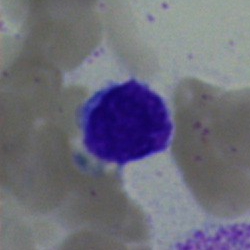Q: What is the morphological classification of this cell?
A: It is a lymphocyte.